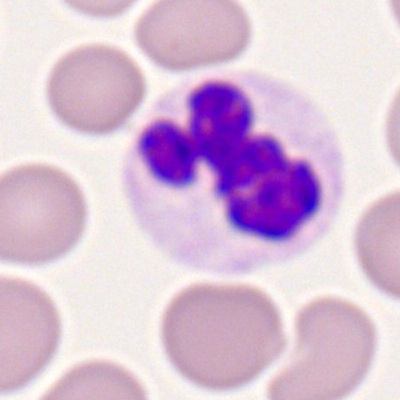
Specimen: peripheral blood smear.
Cell: polymorphonuclear neutrophil.
Lineage: myeloid.